Bone marrow aspirate smear
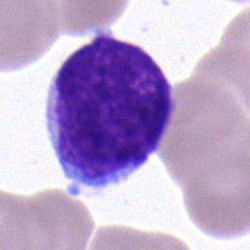 Cell type — lymphocyte.